Bone marrow aspirate smear — 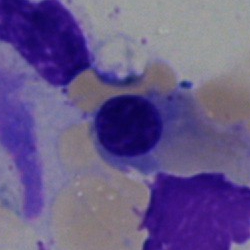 Specimen: bone marrow smear.
Cell: normoblast.